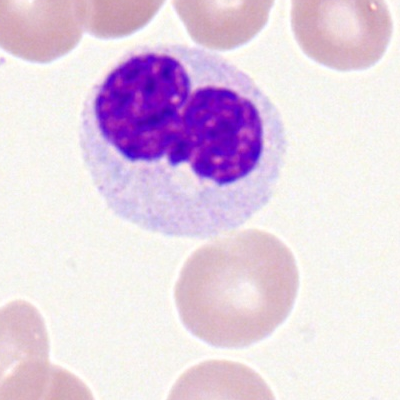Showing a neutrophil (segmented).